Bone marrow smear; 250×250 px:
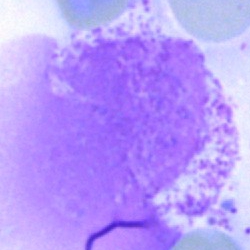 Q: What is shown here?
A: An artifact.